250×250 px. Bone marrow smear.
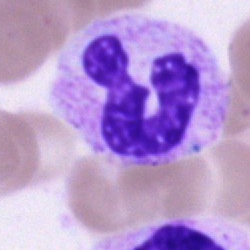
{"cell_type": "segmented neutrophil", "lineage": "myeloid"}